Peripheral blood smear: 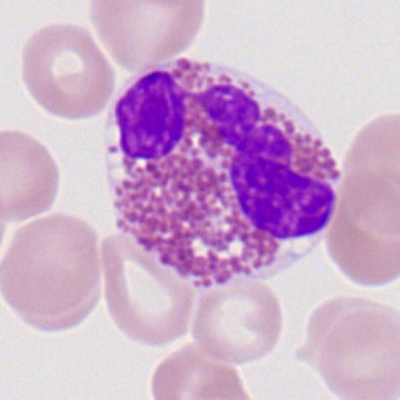 The cell shown is an eosinophil.